Bone marrow smear
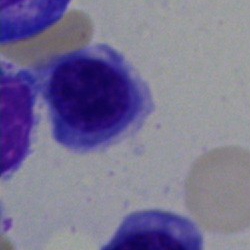

Specimen: bone marrow aspirate smear.
Cell: nucleated red cell.